May-Grünwald-Giemsa stain. Bone marrow aspirate smear:
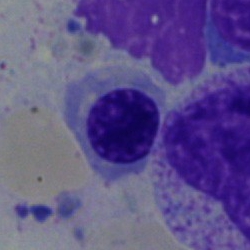
Q: What type of cell is this?
A: It is a nucleated red blood cell.